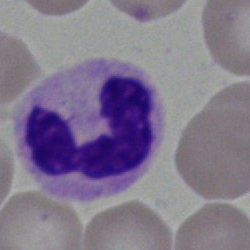 Q: What type of cell is this?
A: It is a segmented neutrophil.